Bone marrow smear.
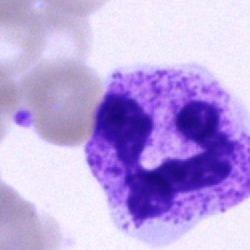 The cell shown is a neutrophil (segmented).